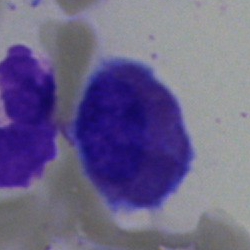 Q: Identify the cell.
A: It is an eosinophilic granulocyte.